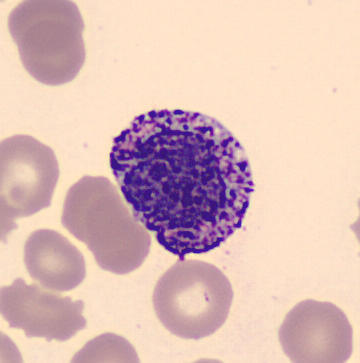
Peripheral blood smear; cell of interest centered in the field.

Morphology consistent with a basophilic granulocyte.